Bone marrow smear: 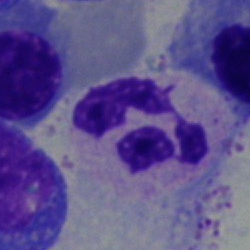
Impression — neutrophil (segmented).